Bone marrow smear. Pappenheim-stained.
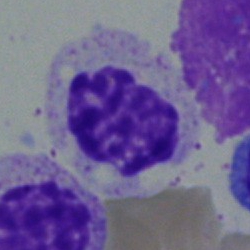

Myelocyte.